Bone marrow aspirate smear: 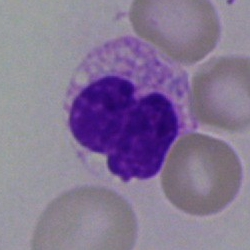

Morphological class — neutrophil (segmented).